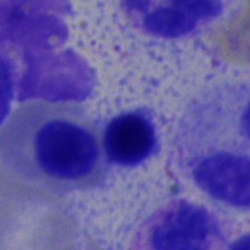 Cell — normoblast.